Bone marrow smear
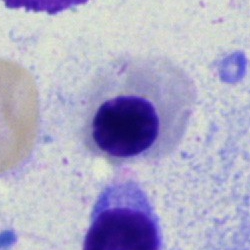

Specimen: bone marrow smear.
Morphological class: normoblast.